Bone marrow smear: 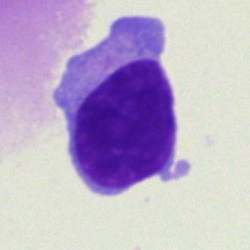 Lymphocyte.